250×250. Bone marrow smear: 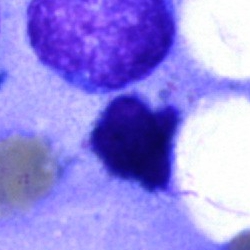 This is an artefact.